Bone marrow aspirate smear. Cell of interest centered in the field: 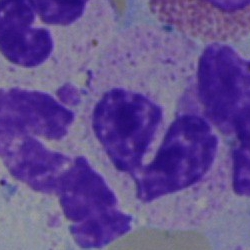 Specimen: bone marrow aspirate smear.
Cell type: neutrophil (segmented).
Lineage: myeloid.